Peripheral blood smear — 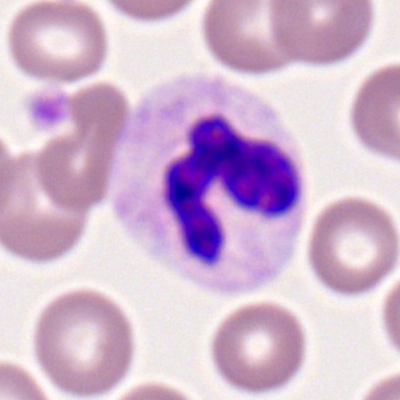

Q: What is shown here?
A: A polymorphonuclear neutrophil.